Bone marrow smear — 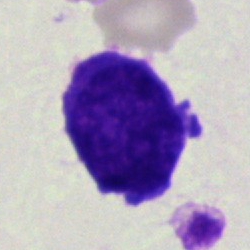 Impression → blast.